Bone marrow smear
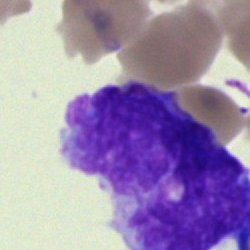

Classification — blast.